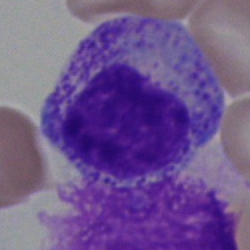A myelocyte.